Bone marrow aspirate smear:
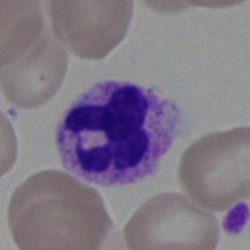Showing a neutrophil (segmented).